Bone marrow smear — 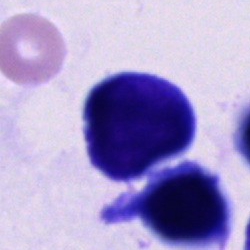 Morphology consistent with an unidentifiable cell.